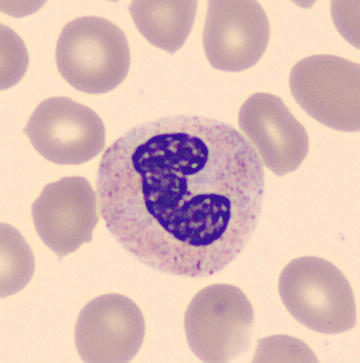 Morphological class = band-form neutrophil.
360 by 363 pixels. Peripheral blood film. Cropped around one cell.